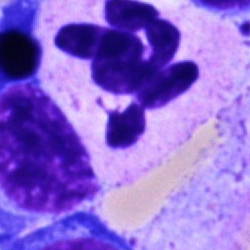Impression → segmented neutrophil.